Bone marrow smear.
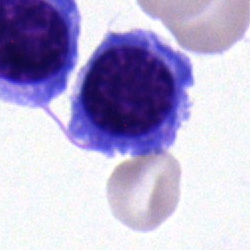Q: What cell is this?
A: It is a lymphocyte.